250×250 px · bone marrow aspirate smear:
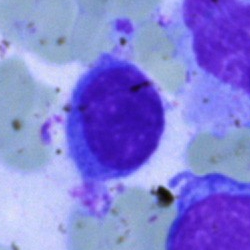Q: What is the morphological classification of this cell?
A: A lymphocyte.